Bone marrow smear. 250×250. Cropped around one cell
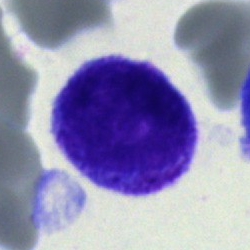

Cell type: progranulocyte.